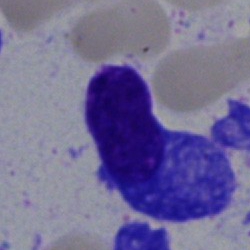
Bone marrow smear showing a plasmacyte.